Bone marrow aspirate smear — 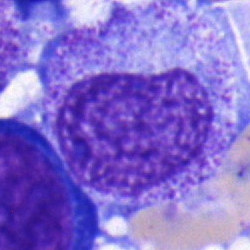This is a progranulocyte.